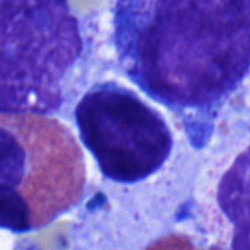 Classification = lymphocyte.